Peripheral blood film: 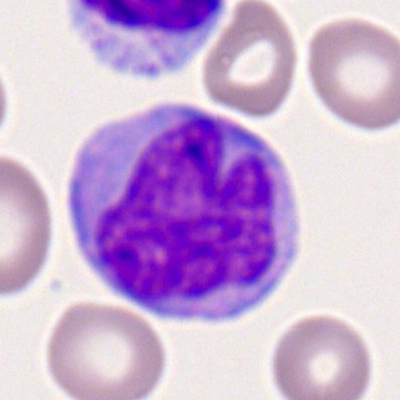Cell type: monocyte.